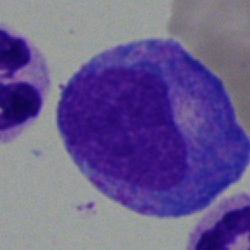Specimen: bone marrow aspirate smear.
Classification: progranulocyte.
Lineage: myeloid.